Peripheral blood smear
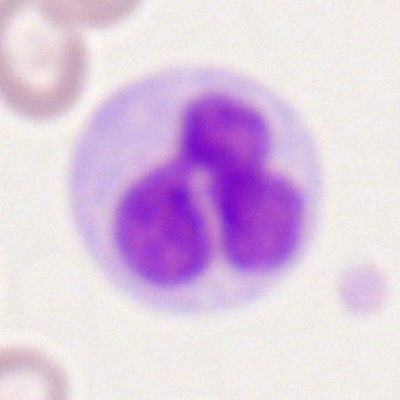 {"cell_type": "monocyte", "lineage": "myeloid"}